Bone marrow aspirate smear
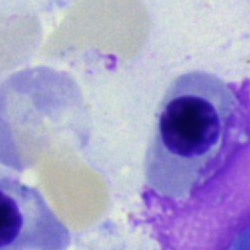

Q: What type of cell is this?
A: Nucleated red blood cell.